Bone marrow smear
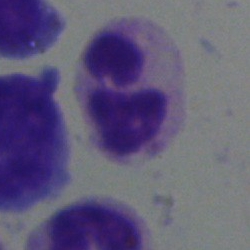

Specimen: bone marrow aspirate smear.
Morphological class: neutrophil (segmented).
Lineage: myeloid.